Peripheral blood film: 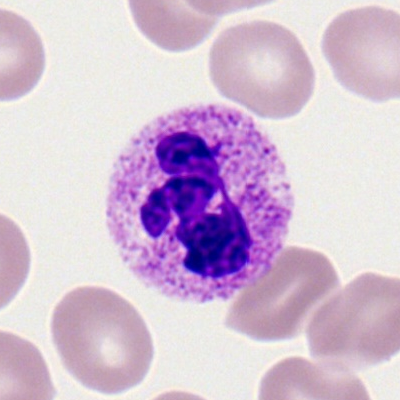Q: Which cell type is shown here?
A: A segmented neutrophil.